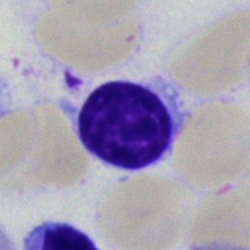 Morphology → lymphocyte.